Bone marrow smear. May-Grünwald-Giemsa stain: 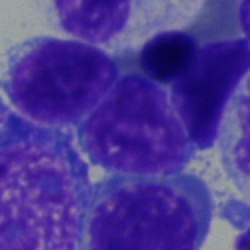
The cell type is lymphocyte.